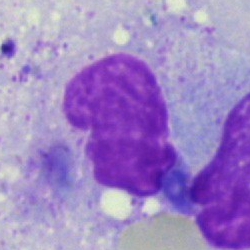
The morphological class is artifact.